Bone marrow aspirate smear — 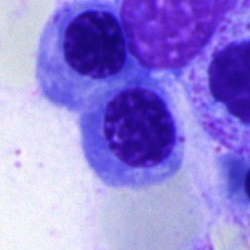
A basophil.